Bone marrow aspirate smear:
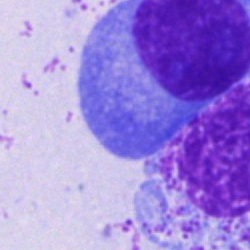The cell shown is a plasmacyte.